May-Grünwald-Giemsa stain · single-cell crop · bone marrow aspirate smear
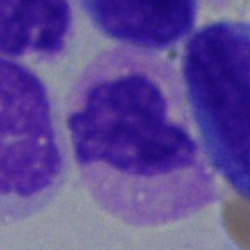
Cell at the center identified as a segmented neutrophil.